Bone marrow smear. Brightfield microscopy, 40× oil immersion:
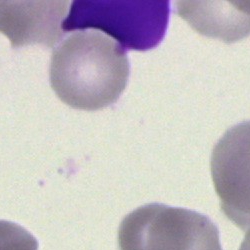 Artefact.